Bone marrow aspirate smear
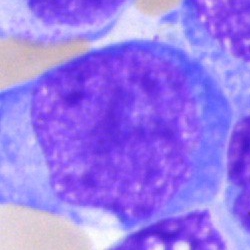

Q: What cell is this?
A: This is a blast.